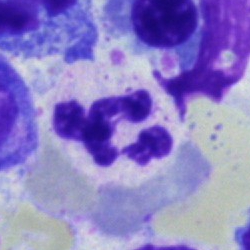
Cell = segmented neutrophil.